Bone marrow smear. Image size 250×250.
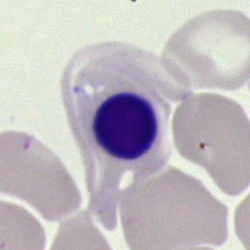
Cell type: erythroblast.